Brightfield, 40× oil-immersion objective · bone marrow smear:
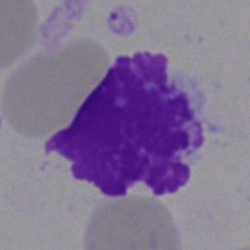

Q: What is shown here?
A: This is an artefact.